Bone marrow smear:
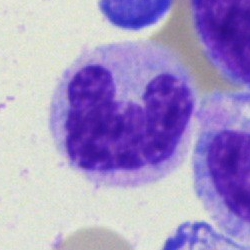

This is a monocyte.